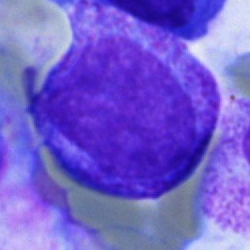Cell type = myelocyte.